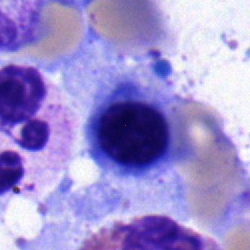

Q: What type of cell is this?
A: Nucleated red cell.